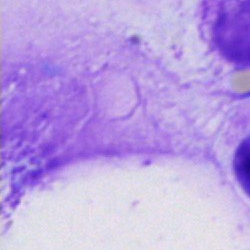
Morphology consistent with an artifact.